Field centered on one cell · bone marrow smear.
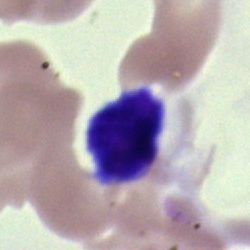
Specimen: bone marrow aspirate smear.
Cell: lymphocyte.
Lineage: lymphoid.